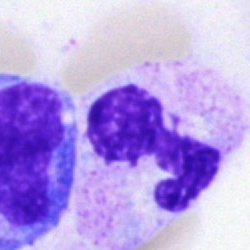
The cell shown is a segmented neutrophil.